Bone marrow aspirate smear:
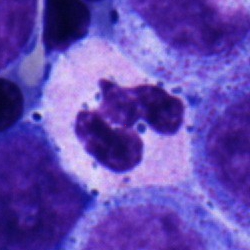
Cell type — segmented neutrophil.